Bone marrow aspirate smear: 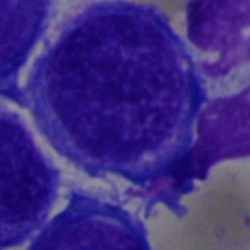
The cell shown is a blast.